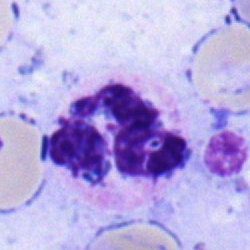

{"cell_type": "segmented neutrophil", "lineage": "myeloid"}